250×250 px; brightfield microscopy, 40× oil immersion; bone marrow aspirate smear:
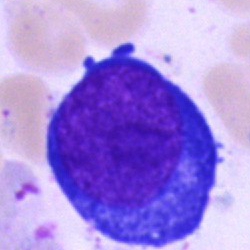Cell at the center identified as a proerythroblast.